250×250. Bone marrow smear. Pappenheim-stained — 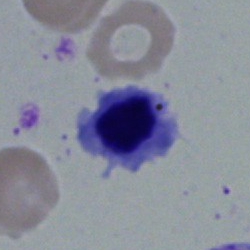

Impression — erythroblast.